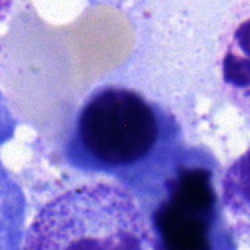Specimen: bone marrow smear.
Morphological class: erythroblast.